Peripheral blood film. May-Grünwald-Giemsa-stained. Field centered on one cell:
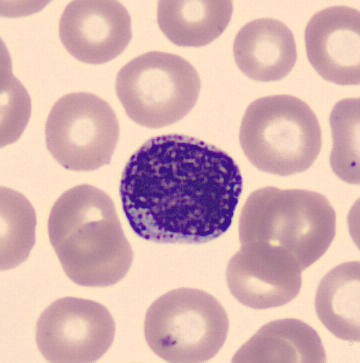

Morphology consistent with a myelocyte.